Peripheral blood smear.
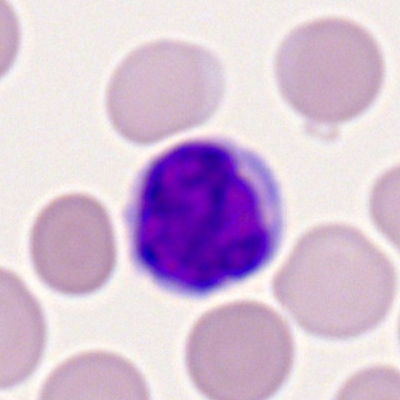{"cell_type": "lymphocyte", "lineage": "lymphoid"}